Field centered on one cell. Pappenheim-stained. Bone marrow aspirate smear
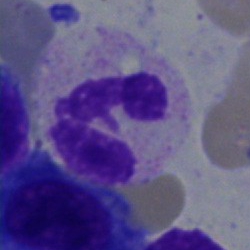The classification is segmented neutrophil.